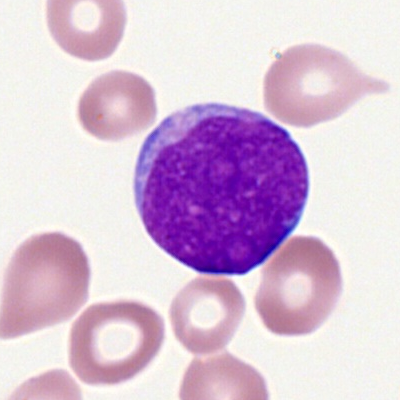
Single-cell crop from a peripheral blood smear: myeloid blast.